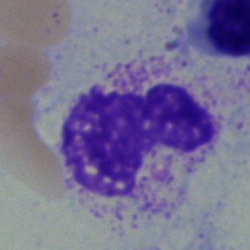Morphology consistent with a segmented neutrophil.